Bone marrow aspirate smear: 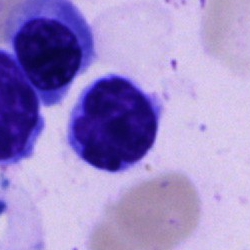 Plasmacyte.